Field centered on one cell; bone marrow aspirate smear: 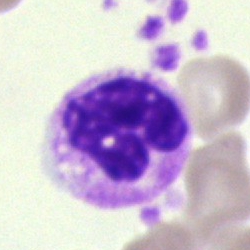
{"cell_type": "segmented neutrophil"}